Field centered on one cell · 40× objective, oil immersion · bone marrow aspirate smear — 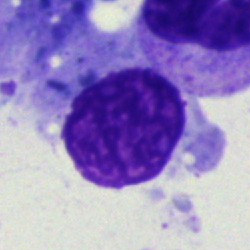

Q: What is shown here?
A: It is an artefact.